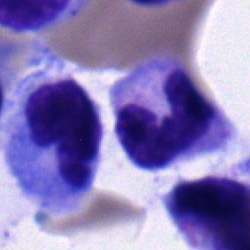
A segmented neutrophil.